Bone marrow smear: 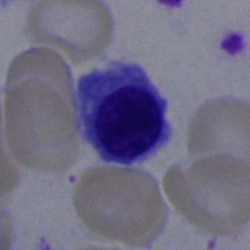

This is a normoblast.